Bone marrow smear: 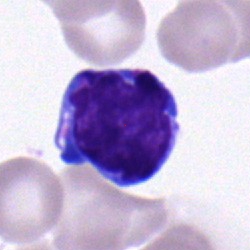Specimen: bone marrow smear.
Morphological class: lymphocyte.
Lineage: lymphoid.